Bone marrow smear: 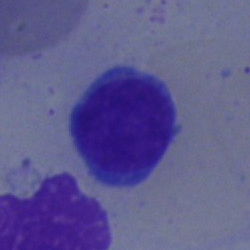

Showing a lymphocyte.